Bone marrow aspirate smear; MGG-stained; image size 250×250:
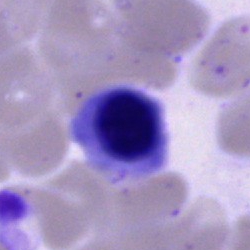
The cell shown is an erythroblast.